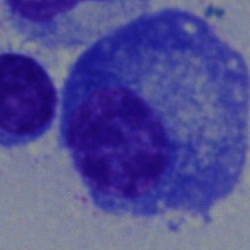Q: What type of cell is this?
A: Plasmacyte.